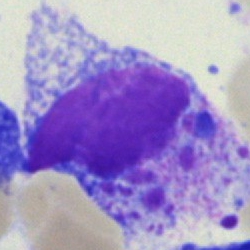Cell at the center identified as an artefact.